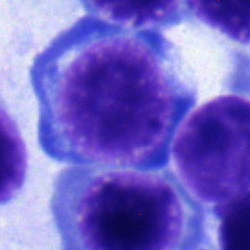 Classification = normoblast.